Bone marrow smear:
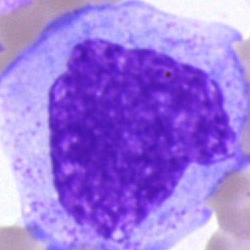Specimen: bone marrow smear.
Classification: promyelocyte.
Lineage: myeloid.